Bone marrow smear · 40× objective, oil immersion:
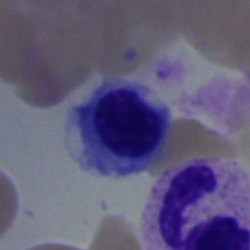 Cell = segmented neutrophil.